Peripheral blood film.
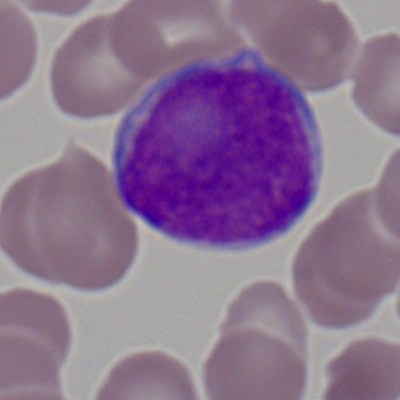
A myeloid blast.